250×250 px; 40× oil immersion; bone marrow smear: 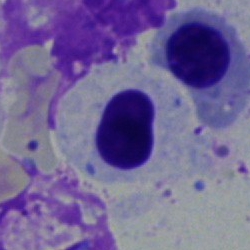

Specimen: bone marrow smear.
Morphological class: erythroblast.
Lineage: erythroid.